Bone marrow smear — 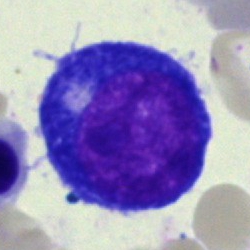

Cell: pronormoblast.